Bone marrow smear — 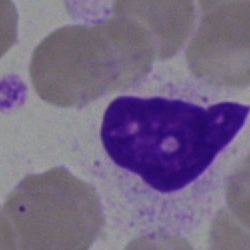
Cell type: artefact.